May-Grünwald-Giemsa stain. Bone marrow aspirate smear:
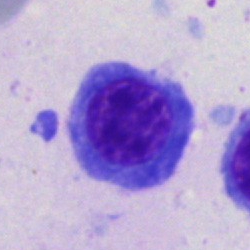

Nucleated red cell.